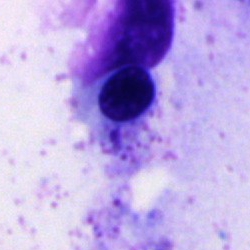 Q: Which cell type is shown here?
A: This is a nucleated red cell.